Bone marrow aspirate smear.
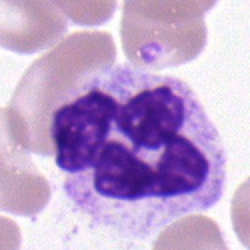Morphology → segmented neutrophil.